Peripheral blood film
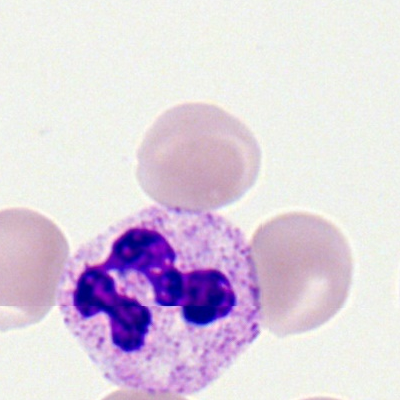The cell shown is a neutrophil (segmented).